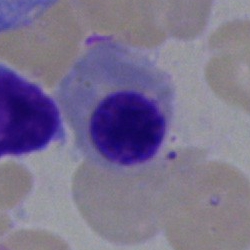Specimen: bone marrow smear.
Morphological class: nucleated red cell.
Lineage: erythroid.